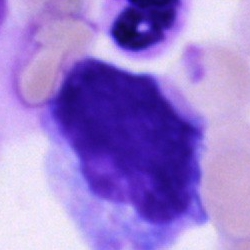
An unidentifiable cell on a bone marrow smear.